Pappenheim-stained. Bone marrow aspirate smear: 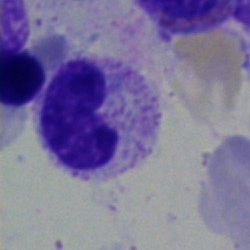
Cell at the center identified as a neutrophil (band).